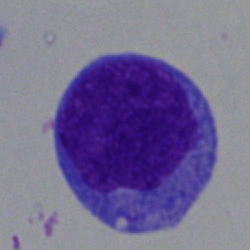Showing a blast cell.